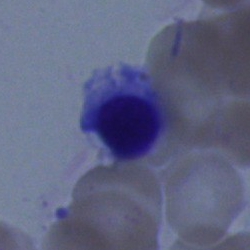

This is an erythroblast.